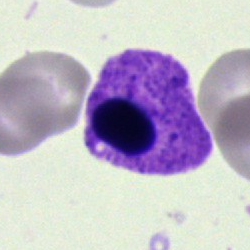
Q: What is shown here?
A: An artifact.